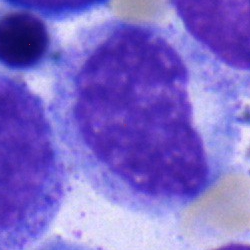Bone marrow smear showing a metamyelocyte.